Bone marrow smear.
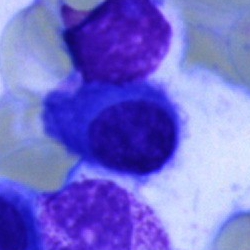Impression → normoblast.